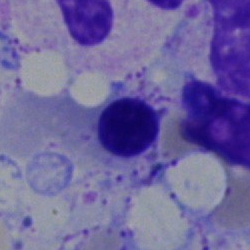 Morphology → normoblast.